Bone marrow aspirate smear:
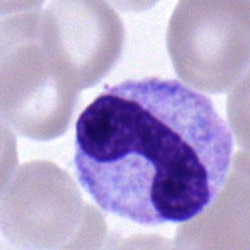
Specimen: bone marrow smear.
Cell: band neutrophil.
Lineage: myeloid.